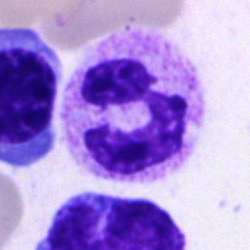
Specimen: bone marrow aspirate smear.
Classification: polymorphonuclear neutrophil.
Lineage: myeloid.